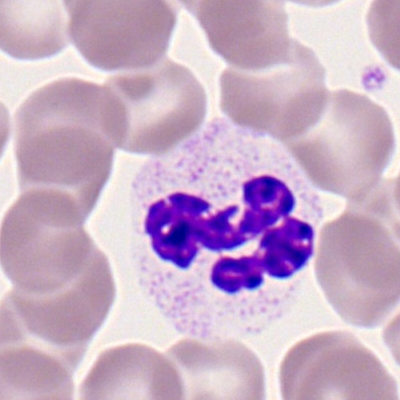 Impression — neutrophil (segmented).